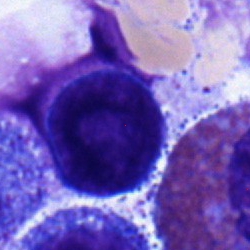

This is a proerythroblast.